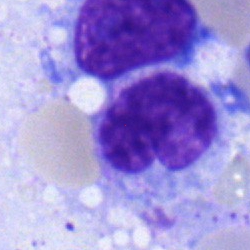
Cell = metamyelocyte.